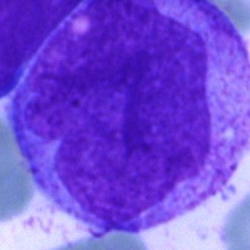

Q: What cell is this?
A: It is a blast.